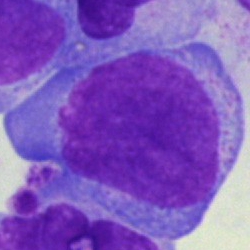
Cell at the center identified as a blast.